Field centered on one cell. Bone marrow aspirate smear
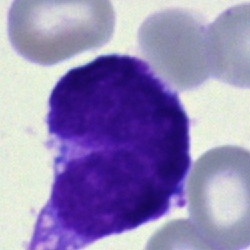
Q: What cell is this?
A: Blast.